Peripheral blood smear — 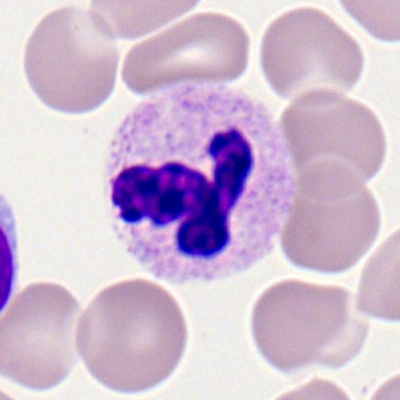

This is a neutrophil (segmented).